Bone marrow aspirate smear; cropped around one cell:
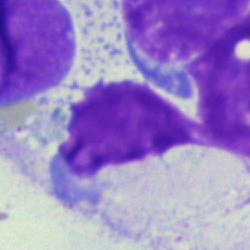Q: What is shown here?
A: This is an artefact.